Bone marrow aspirate smear
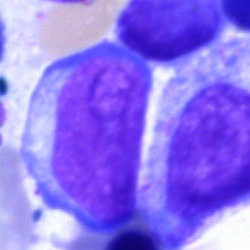Specimen: bone marrow smear.
Cell: blast cell.